Bone marrow smear:
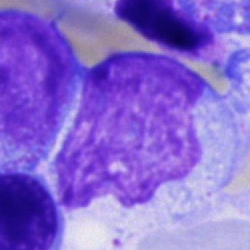Q: Which cell type is shown here?
A: It is an unidentifiable cell.